Romanowsky stain. Peripheral blood film
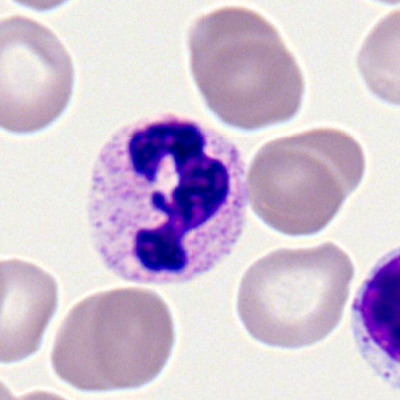Morphological class — polymorphonuclear neutrophil.